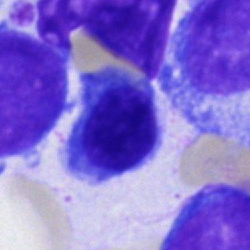 Specimen: bone marrow aspirate smear.
Classification: nucleated red blood cell.